Bone marrow smear
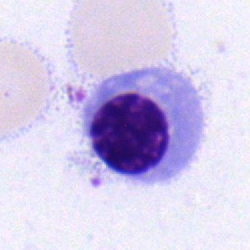
Specimen: bone marrow smear.
Classification: nucleated red blood cell.